Peripheral blood film · 400×400 px.
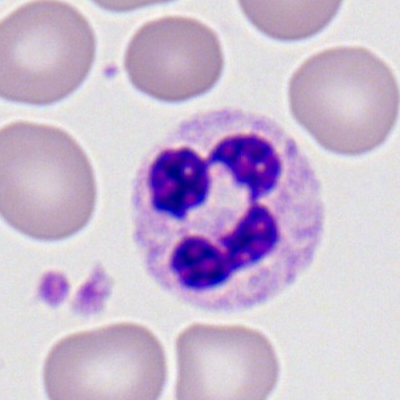
Q: Identify the cell.
A: This is a polymorphonuclear neutrophil.